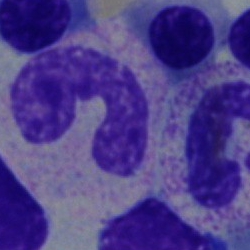
Bone marrow smear showing a band neutrophil.